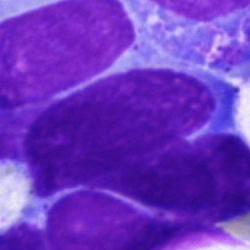Cell at the center identified as a blast.